Bone marrow aspirate smear
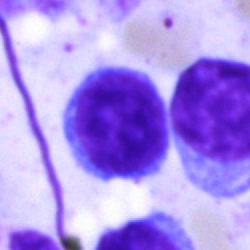
Q: What is shown here?
A: A lymphocyte.